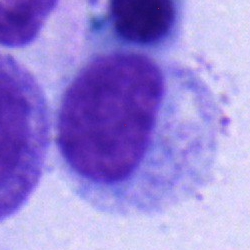
Q: What cell is this?
A: Myelocyte.